Bone marrow smear · image size 250×250.
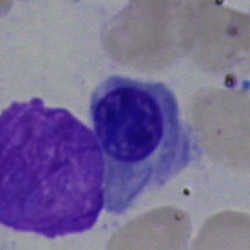

Classification — normoblast.